Bone marrow smear · brightfield microscopy, 40× oil immersion
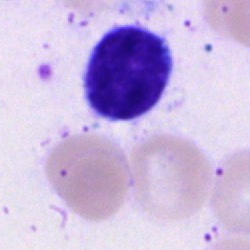Classification = lymphocyte.